May-Grünwald-Giemsa/Pappenheim stain; bone marrow smear:
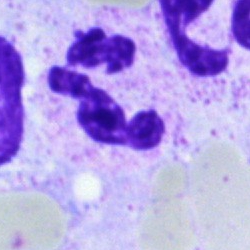 The morphological class is polymorphonuclear neutrophil.